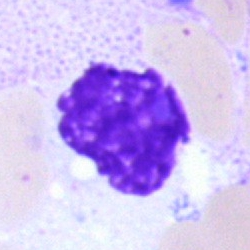
The cell shown is an artifact.